Peripheral blood smear.
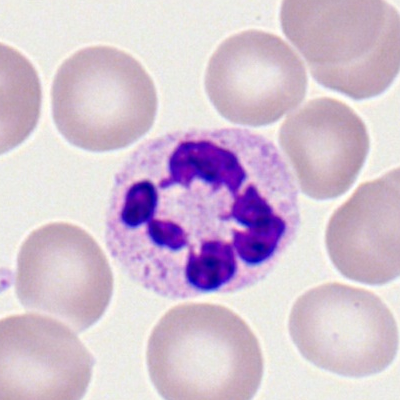

Impression → polymorphonuclear neutrophil.